Peripheral blood smear · cell of interest centered in the field: 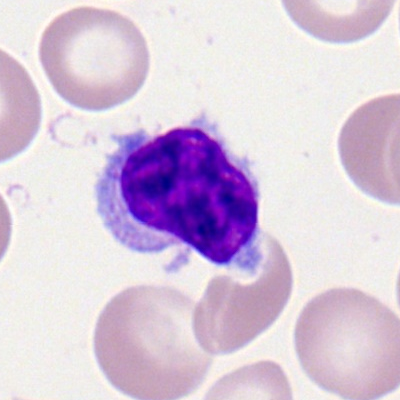
Specimen: peripheral blood smear.
Morphological class: lymphocyte.
Lineage: lymphoid.